250×250; cell of interest centered in the field; bone marrow aspirate smear.
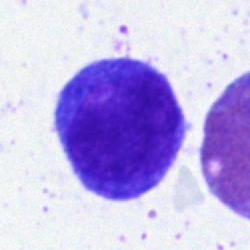
Lymphocyte.